40× objective, oil immersion. Bone marrow aspirate smear. Image size 250×250.
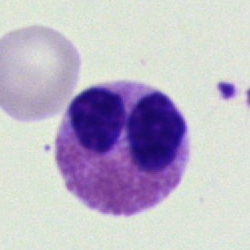The morphological class is eosinophilic granulocyte.